Brightfield, 40× oil-immersion objective; May-Grünwald-Giemsa stain; bone marrow aspirate smear: 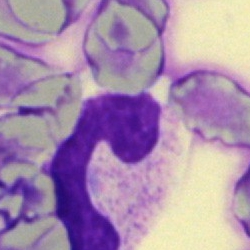

Morphological class = band neutrophil.